Brightfield, 40× oil-immersion objective. Bone marrow smear — 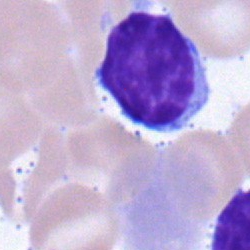Morphology → lymphocyte.